Bone marrow aspirate smear
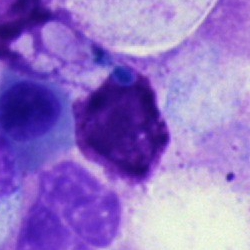

Morphology consistent with an artifact.